May-Grünwald-Giemsa/Pappenheim stain · bone marrow aspirate smear
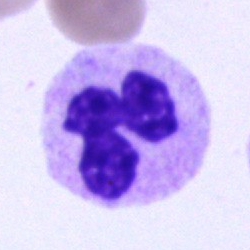

Cell at the center identified as a polymorphonuclear neutrophil.